Romanowsky-type stain; peripheral blood smear.
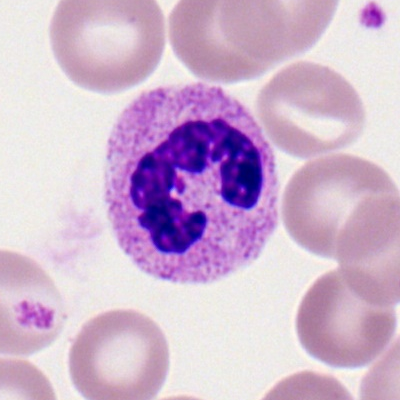
Q: What is the morphological classification of this cell?
A: Polymorphonuclear neutrophil.